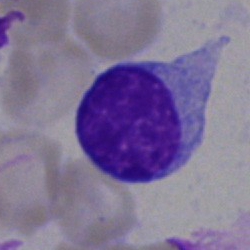{"cell_type": "lymphocyte"}